May-Grünwald-Giemsa/Pappenheim stain; bone marrow aspirate smear — 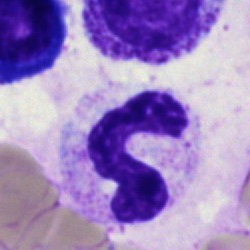

Cell type = neutrophil (segmented).